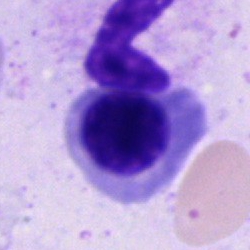 Specimen: bone marrow aspirate smear.
Cell: nucleated red blood cell.
Lineage: erythroid.